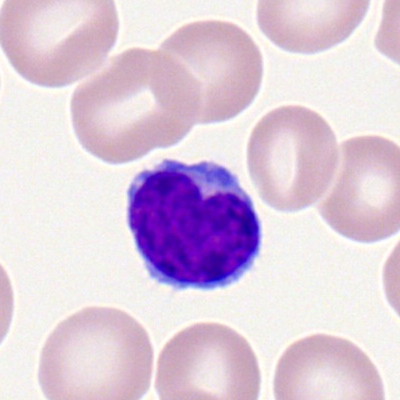Q: What is shown here?
A: It is a typical lymphocyte.